Bone marrow smear. Field centered on one cell.
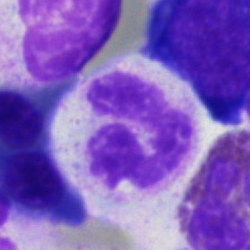

Specimen: bone marrow smear.
Cell: polymorphonuclear neutrophil.
Lineage: myeloid.